Peripheral blood smear
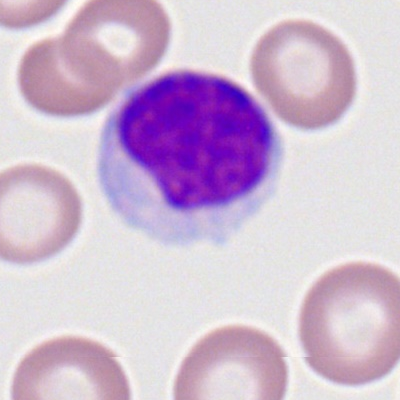A lymphocyte.